Brightfield microscopy, 40× oil immersion; 250×250 px; bone marrow smear:
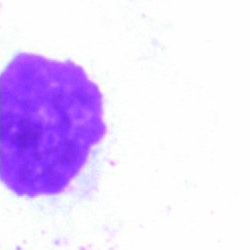Cell type — artefact.